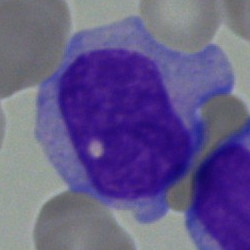 Single-cell crop from a bone marrow smear: monocyte.